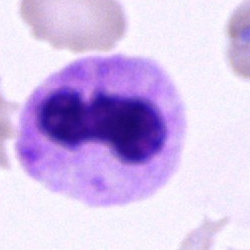

Q: Identify the cell.
A: This is a polymorphonuclear neutrophil.